Bone marrow aspirate smear — 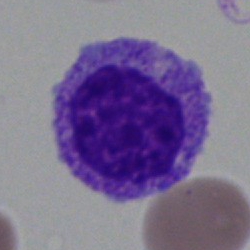

Q: Identify the cell.
A: A myelocyte.